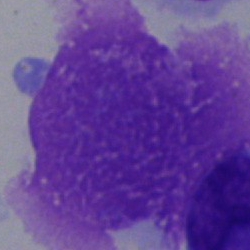 Showing an artifact.